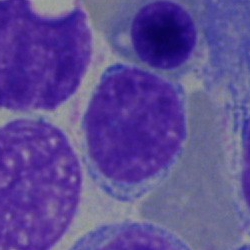

Specimen: bone marrow aspirate smear.
Cell: lymphocyte.
Lineage: lymphoid.